Bone marrow aspirate smear
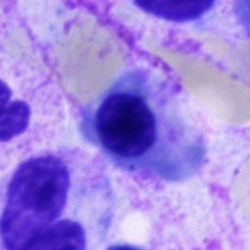 Specimen: bone marrow smear.
Cell: blast.